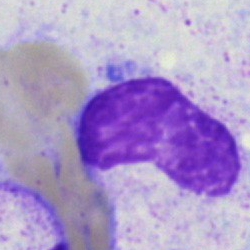 Bone marrow aspirate smear, cell at the center — metamyelocyte.